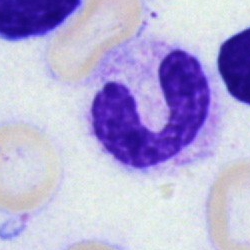 Q: Identify the cell.
A: This is a segmented neutrophil.